250×250. Bone marrow smear: 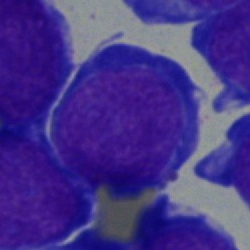

A blast cell.